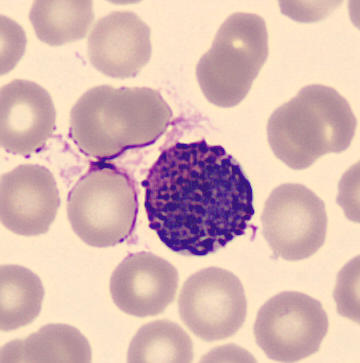
This is a basophilic granulocyte. Acquisition: Peripheral blood film. 360 by 363 pixels.